Peripheral blood film — 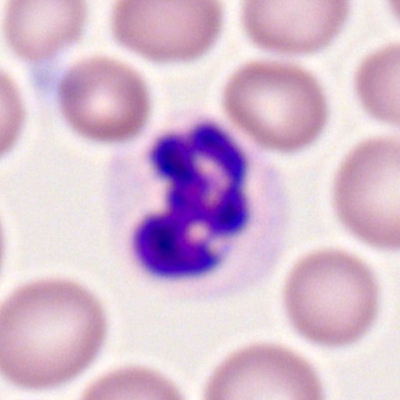
Cell at the center identified as a segmented neutrophil.